40× objective, oil immersion. Bone marrow aspirate smear. Pappenheim-stained.
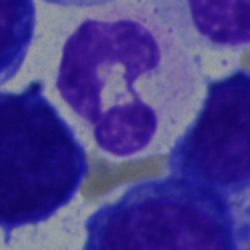
Specimen: bone marrow aspirate smear.
Cell type: polymorphonuclear neutrophil.